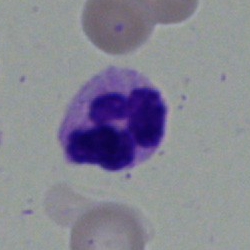Morphology — polymorphonuclear neutrophil.